Bone marrow aspirate smear.
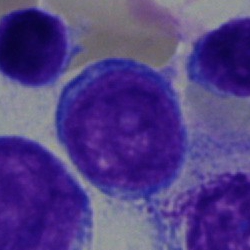

Q: What cell is this?
A: Blast cell.